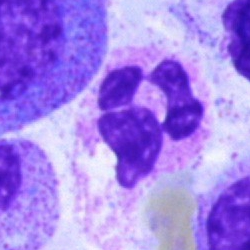Showing a segmented neutrophil.